May-Grünwald-Giemsa/Pappenheim stain. Bone marrow smear — 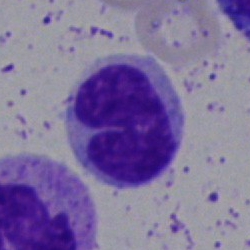
Q: What is the morphological classification of this cell?
A: A stab cell.